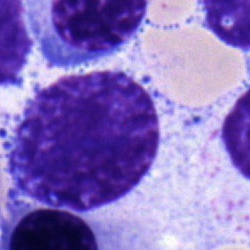A myelocyte on a bone marrow smear.